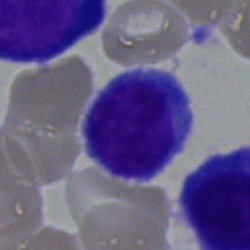

The cell shown is a plasmacyte.